Bone marrow smear.
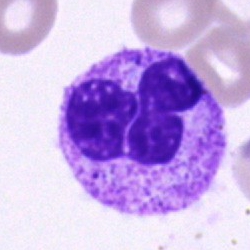
Specimen: bone marrow aspirate smear.
Classification: neutrophil (segmented).